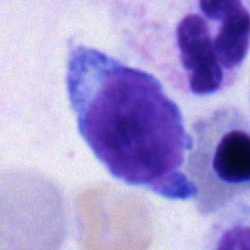

Q: What type of cell is this?
A: A lymphocyte.